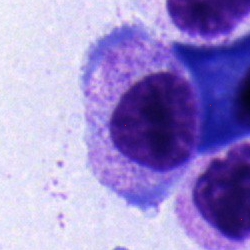
Bone marrow aspirate smear, cell at the center — myelocyte.